Bone marrow smear: 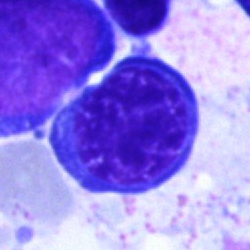A normoblast.